Pappenheim-stained. Bone marrow aspirate smear — 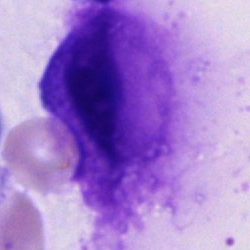
Q: What is shown here?
A: It is an artifact.